Cropped around one cell; bone marrow aspirate smear.
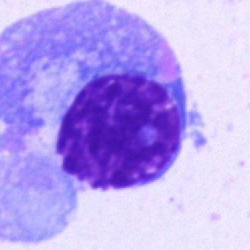
A plasmacyte.